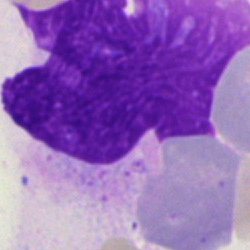 Morphology consistent with an artefact.